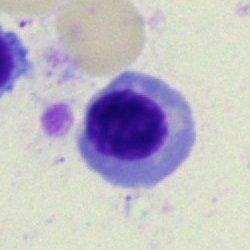 Cell = nucleated red blood cell.